Bone marrow smear.
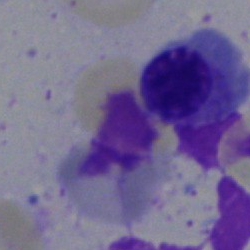
The cell is normoblast.